Bone marrow aspirate smear · brightfield, 40× oil-immersion objective: 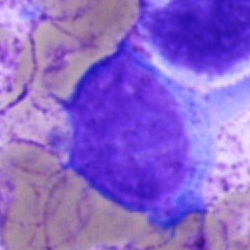Classification — blast cell.